Bone marrow aspirate smear · 40× oil immersion.
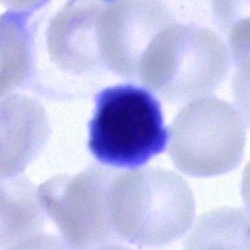 Morphological class — normoblast.